Bone marrow smear
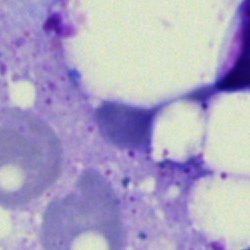 Cell type = artefact.